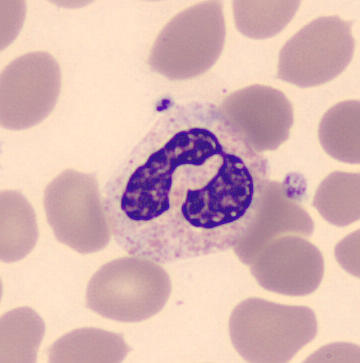 Classification = segmented neutrophil.